Peripheral blood smear. 400×400. 100× oil immersion — 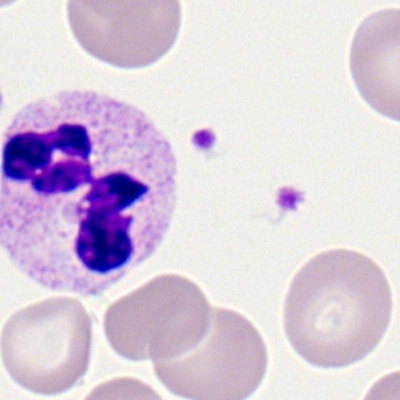 Q: Identify the cell.
A: It is a neutrophil (segmented).